Bone marrow aspirate smear:
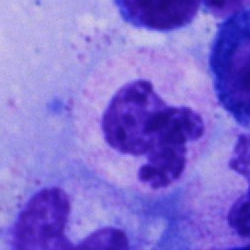Specimen: bone marrow aspirate smear.
Morphological class: segmented neutrophil.